Bone marrow smear; Pappenheim-stained; brightfield microscopy, 40× oil immersion: 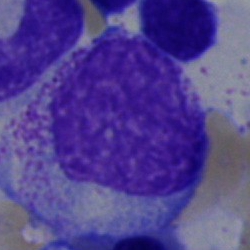
{"cell_type": "progranulocyte", "lineage": "myeloid"}